Bone marrow aspirate smear · brightfield, 40× oil-immersion objective — 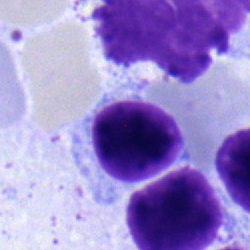

A lymphocyte.